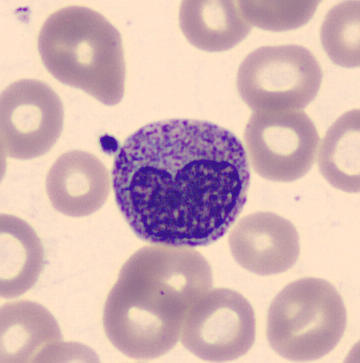
Preparation: May-Grünwald-Giemsa-stained; peripheral blood smear.

Classification = metamyelocyte.